Bone marrow aspirate smear: 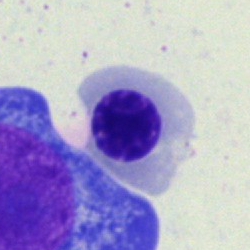 {"cell_type": "nucleated red cell", "lineage": "erythroid"}